Bone marrow aspirate smear · 250×250 px:
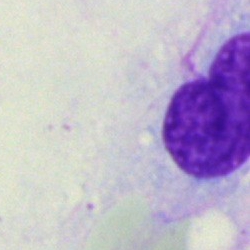
{"cell_type": "artefact"}